Bone marrow aspirate smear.
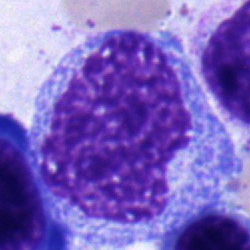Classification: monocyte.